40× objective, oil immersion · bone marrow aspirate smear:
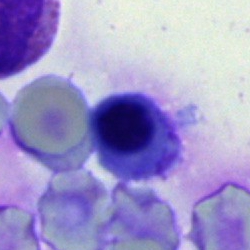Q: Which cell type is shown here?
A: Erythroblast.